Bone marrow aspirate smear.
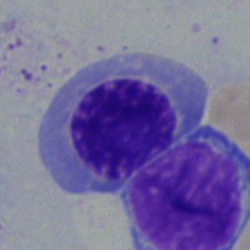

Specimen: bone marrow smear.
Morphological class: normoblast.
Lineage: erythroid.